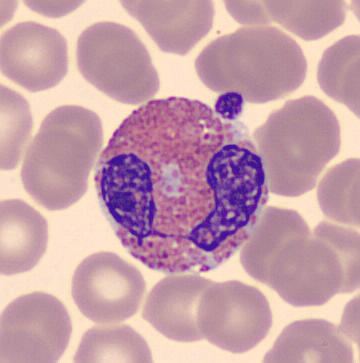
Q: What is the morphological classification of this cell?
A: It is an eosinophil.